Bone marrow aspirate smear. 250 by 250 pixels. Cell of interest centered in the field
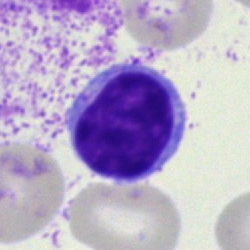 Morphological class = lymphocyte.